Peripheral blood smear: 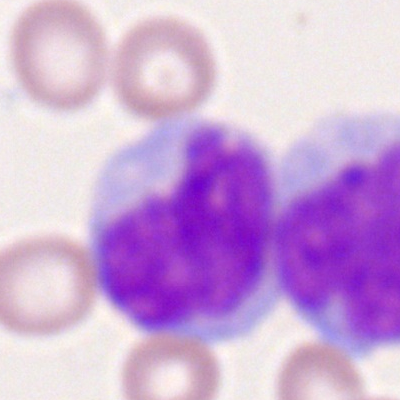 Impression — monocyte.